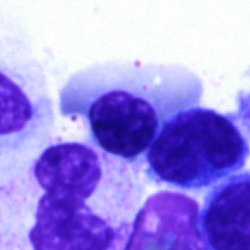Impression — nucleated red cell.